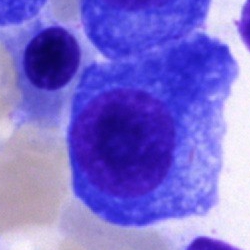 Morphology consistent with a plasma cell.